Bone marrow smear. 250×250 px:
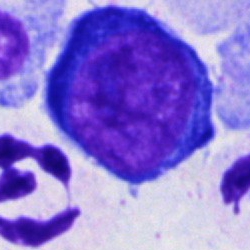
Morphology consistent with a proerythroblast.